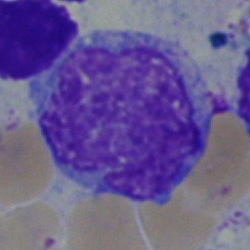 Cell type = monocyte.